Bone marrow aspirate smear
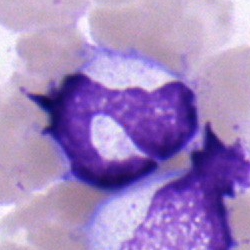Morphological class: segmented neutrophil.